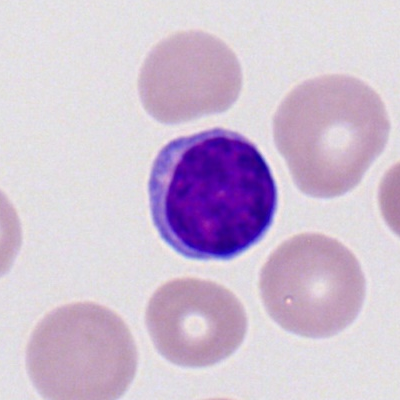
Typical lymphocyte.